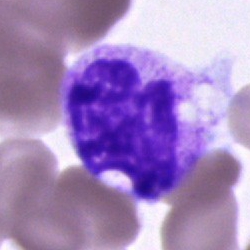
Showing an unidentifiable cell.